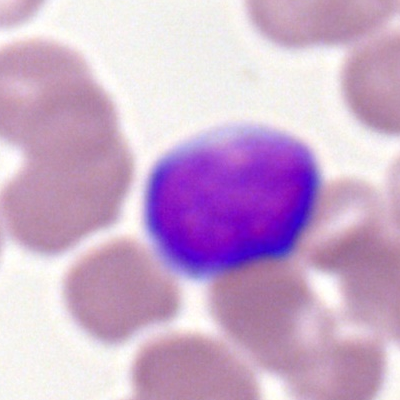 Showing a myeloblast.